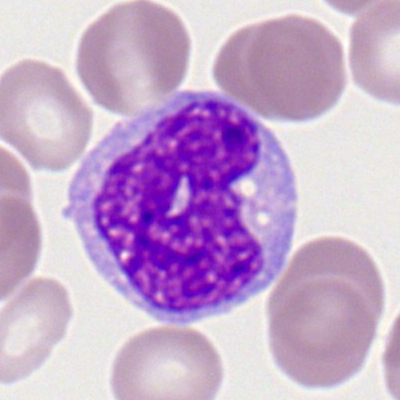
Cell type — monocyte.